Bone marrow smear
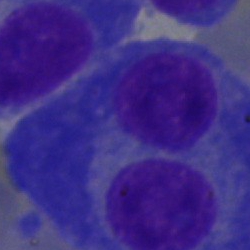
Q: What is shown here?
A: It is a plasma cell.